MGG-stained. Bone marrow aspirate smear. Brightfield microscopy, 40× oil immersion — 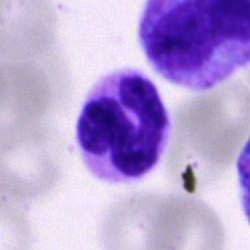Morphological class: segmented neutrophil.